May-Grünwald-Giemsa stain. Bone marrow smear:
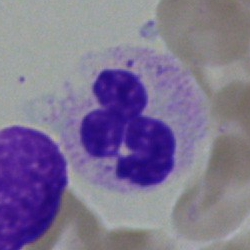

Q: What is shown here?
A: This is a basophil.